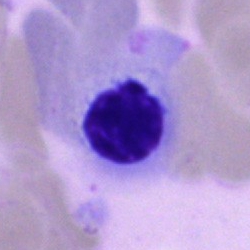

Cell type: erythroblast.